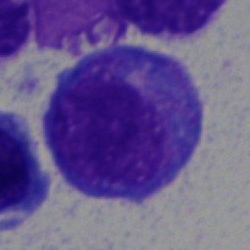Q: What cell is this?
A: This is a promyelocyte.